Pappenheim-stained. Image size 250×250. Bone marrow aspirate smear.
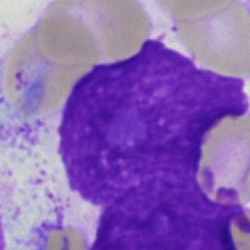 Morphology consistent with an artefact.